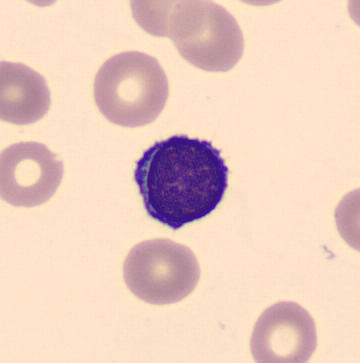
From a peripheral blood smear: a lymphocyte.